Field centered on one cell; bone marrow smear:
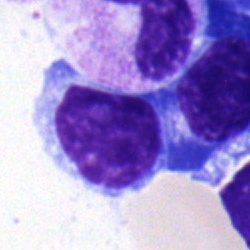 Morphological class: lymphocyte.